Bone marrow smear. 250×250: 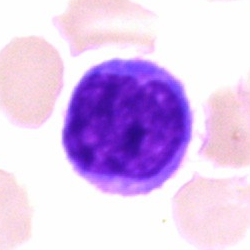 This is a lymphocyte.